Bone marrow aspirate smear:
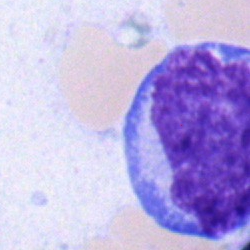Morphological class: blast cell.